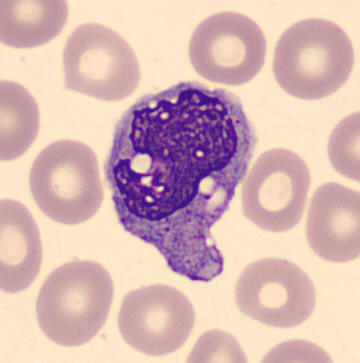

Single-cell crop from a peripheral blood smear: monocyte.